Bone marrow smear:
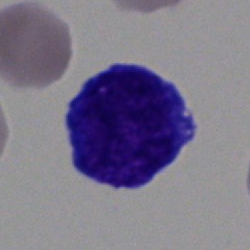 Specimen: bone marrow aspirate smear.
Morphological class: blast cell.